Single-cell crop; bone marrow aspirate smear:
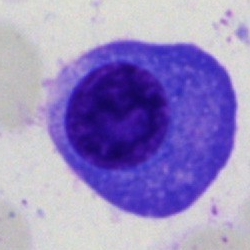 Cell type: plasma cell.